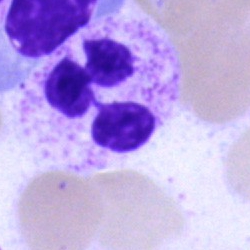
The cell shown is a polymorphonuclear neutrophil.